Bone marrow smear — 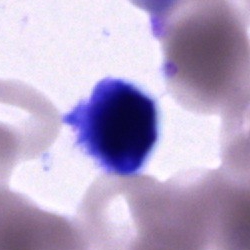

Unidentifiable cell.